Bone marrow smear · May-Grünwald-Giemsa stain:
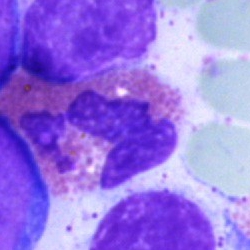
Cell = eosinophilic granulocyte.